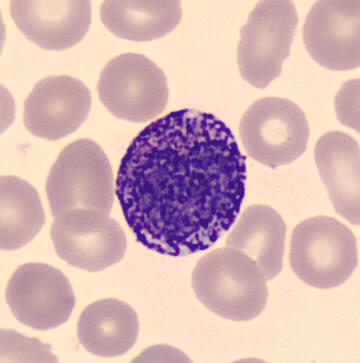Image: Automated cell imaging (CellaVision DM96) · peripheral blood smear · field centered on one cell.
Basophilic granulocyte.